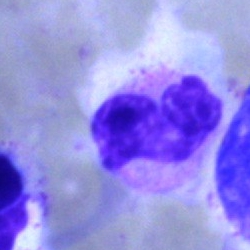 A neutrophil (segmented).